Bone marrow smear — 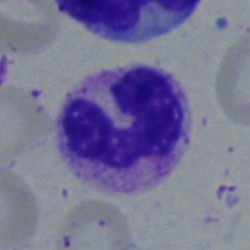 Cell at the center identified as a polymorphonuclear neutrophil.